Bone marrow aspirate smear
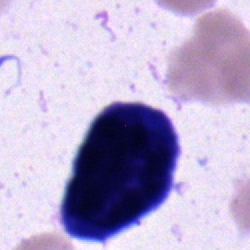
Q: What cell is this?
A: Blast cell.